Bone marrow aspirate smear: 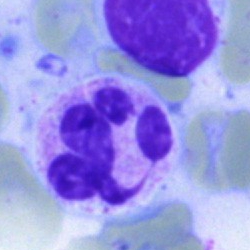
Morphological class = segmented neutrophil.